Cell of interest centered in the field · bone marrow smear · May-Grünwald-Giemsa/Pappenheim stain — 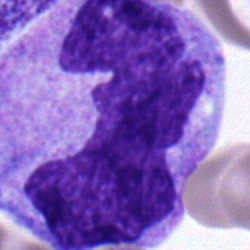
This is a basophil.